Bone marrow aspirate smear: 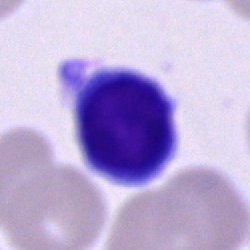Morphology → lymphocyte.